Bone marrow smear:
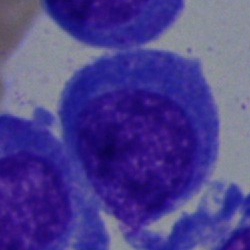 Morphology → blast.